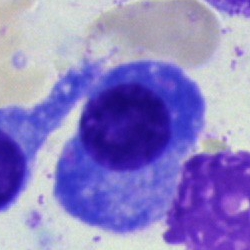
Cell type: plasma cell.